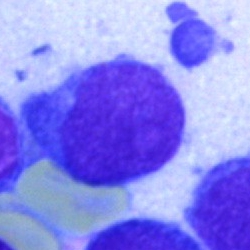
The cell is blast cell.